Bone marrow aspirate smear
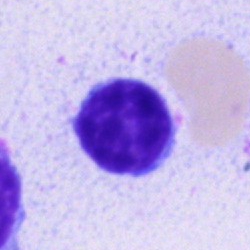
Impression → lymphocyte.